Brightfield microscopy, 40× oil immersion · bone marrow smear · 250 by 250 pixels.
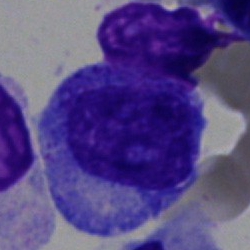

Morphology consistent with a promyelocyte.